Single-cell crop. Bone marrow aspirate smear: 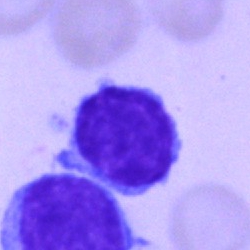{"cell_type": "lymphocyte", "lineage": "lymphoid"}